Bone marrow smear; MGG-stained.
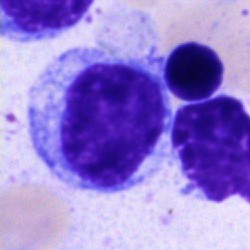
Q: Identify the cell.
A: Blast.